Bone marrow aspirate smear
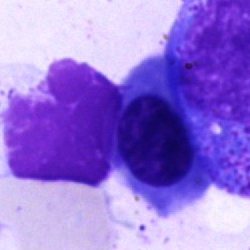 Showing an artifact.